Brightfield microscopy, 40× oil immersion. Bone marrow aspirate smear.
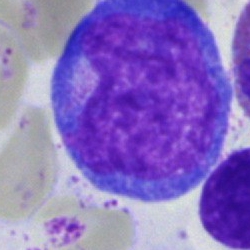 Morphology consistent with a promyelocyte.